Bone marrow smear; May-Grünwald-Giemsa/Pappenheim stain — 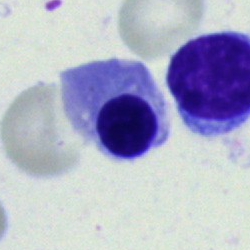Showing a normoblast.